Cell of interest centered in the field · bone marrow smear:
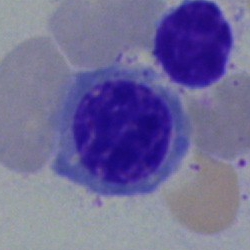Morphology consistent with an erythroblast.